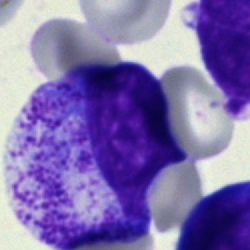
Q: What cell is this?
A: A myelocyte.